Bone marrow smear.
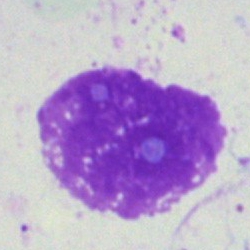
Q: What is shown here?
A: An artefact.